Bone marrow smear; cropped around one cell; 40× objective, oil immersion: 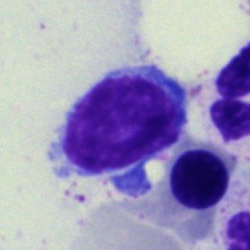Lymphocyte.